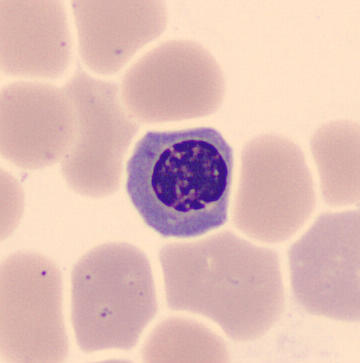
CellaVision DM96; peripheral blood smear. Q: What is this?
A: It is a normoblast.